Bone marrow aspirate smear: 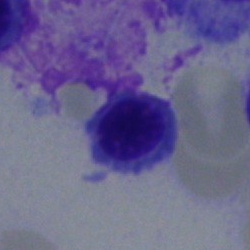
Erythroblast.